Cropped around one cell · Pappenheim-stained · bone marrow smear — 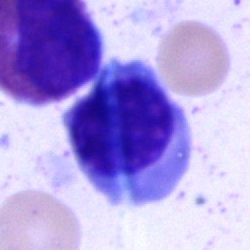

{"cell_type": "nucleated red cell", "lineage": "erythroid"}